Bone marrow smear; image size 250×250: 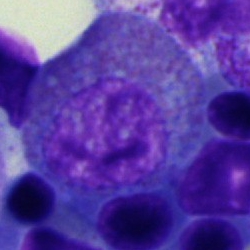Cell type — eosinophil.